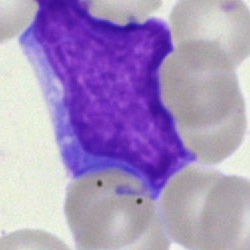
Morphological class: blast.